400×400 · peripheral blood film
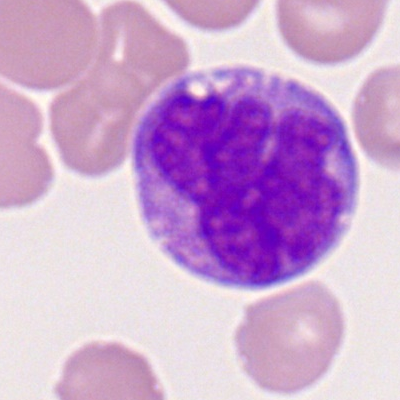

Q: Which cell type is shown here?
A: This is a monocyte.